Bone marrow aspirate smear:
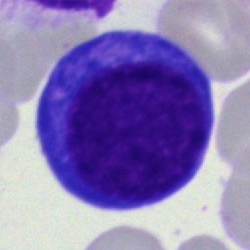The cell shown is a normoblast.